Bone marrow smear · cell of interest centered in the field — 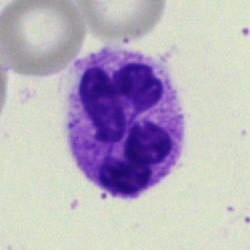 {"cell_type": "neutrophil (segmented)"}